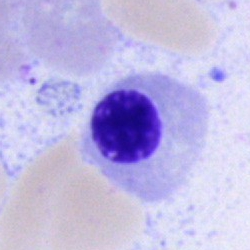Specimen: bone marrow smear.
Morphological class: erythroblast.